Bone marrow aspirate smear: 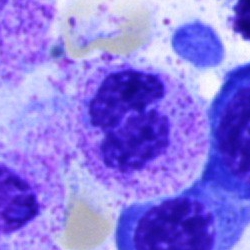

Specimen: bone marrow smear.
Cell type: neutrophil (segmented).
Lineage: myeloid.